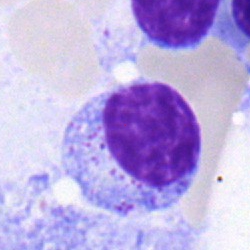
Morphological class = lymphocyte.